Bone marrow aspirate smear
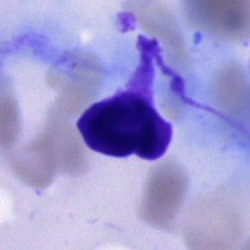
Q: What is shown here?
A: It is an artefact.